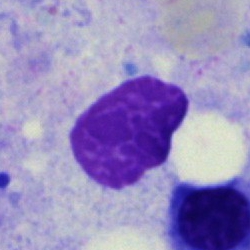

Q: What is shown here?
A: It is an artifact.